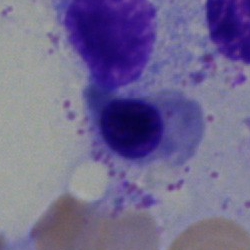
Q: What is the morphological classification of this cell?
A: A nucleated red blood cell.